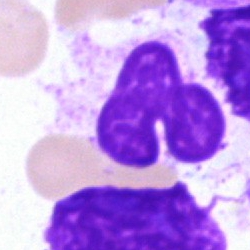

Cell type — artifact.